Bone marrow smear · 40× oil immersion:
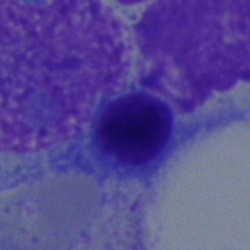 A nucleated red cell.